Bone marrow aspirate smear: 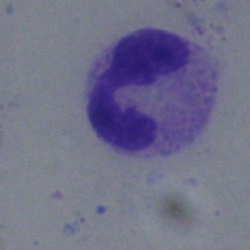Q: What is shown here?
A: Neutrophil (segmented).